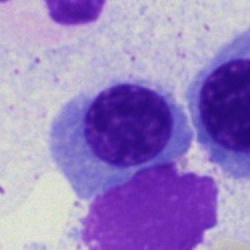
Morphological class = nucleated red cell.